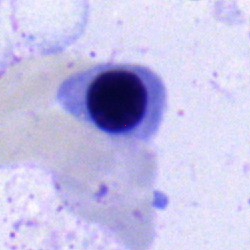
The morphological class is erythroblast.